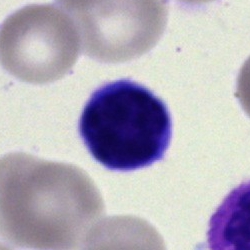
This is a lymphocyte.